Bone marrow smear · May-Grünwald-Giemsa stain · brightfield, 40× oil-immersion objective — 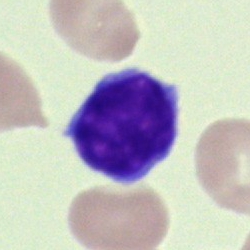

Specimen: bone marrow smear.
Cell type: lymphocyte.
Lineage: lymphoid.